Bone marrow aspirate smear; cropped around one cell — 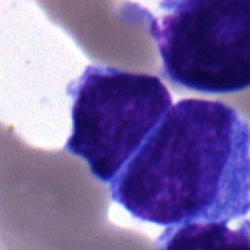The cell shown is a blast.